Pappenheim-stained · bone marrow aspirate smear: 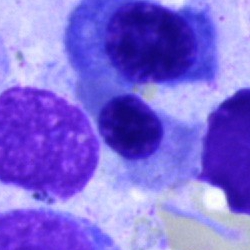Cell at the center identified as a normoblast.